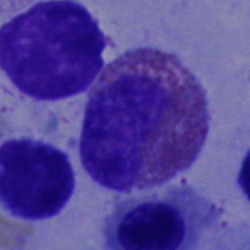 Impression → eosinophil.